Image size 250×250. Cell of interest centered in the field. Bone marrow aspirate smear: 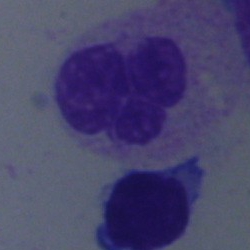Morphology — polymorphonuclear neutrophil.